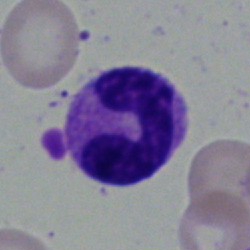

Q: Identify the cell.
A: A stab cell.